Bone marrow smear; 250 by 250 pixels; 40× objective, oil immersion.
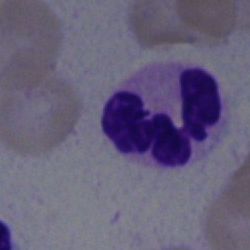
Specimen: bone marrow smear.
Morphological class: polymorphonuclear neutrophil.
Lineage: myeloid.